Bone marrow aspirate smear:
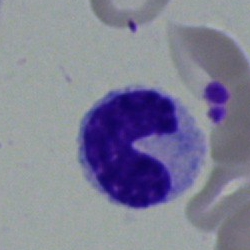 {"cell_type": "neutrophil (band)"}